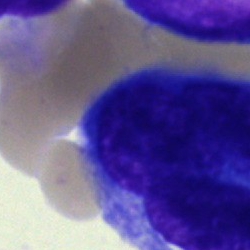

Q: What is shown here?
A: It is an artifact.